Bone marrow aspirate smear — 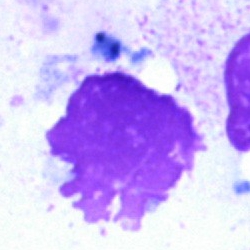
Showing an artefact.